Peripheral blood film; single-cell crop; 100× oil immersion, 14.14 px/µm: 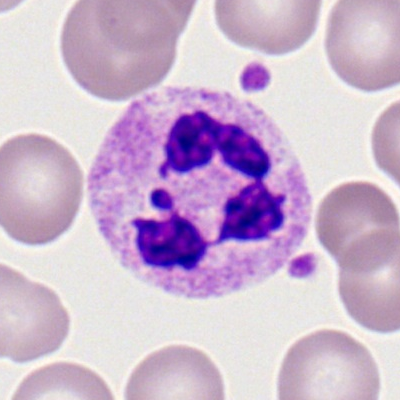Cell = segmented neutrophil.